Bone marrow smear:
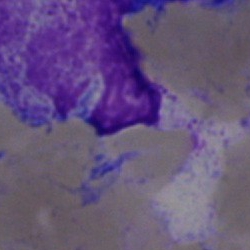
An artifact.